Peripheral blood film — 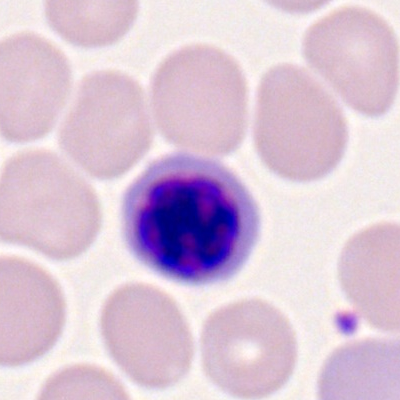

Morphology — nucleated red blood cell.